Bone marrow aspirate smear.
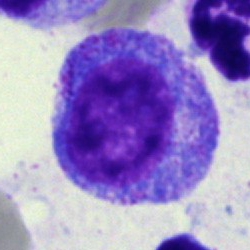

Q: Identify the cell.
A: Promyelocyte.